40× objective, oil immersion. Bone marrow aspirate smear — 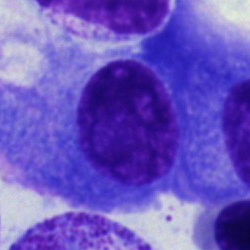
Morphology consistent with a plasma cell.